Bone marrow aspirate smear · 40× oil immersion.
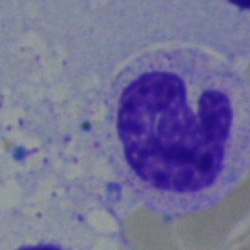This is a band neutrophil.